Bone marrow smear; cropped around one cell.
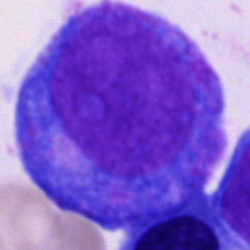

Showing a progranulocyte.